250×250; bone marrow aspirate smear
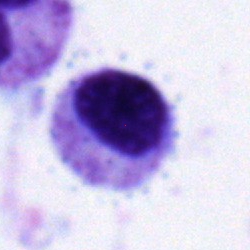
Morphology consistent with a myelocyte.